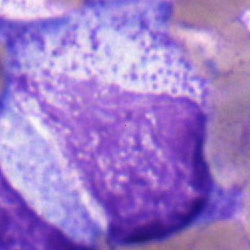 A promyelocyte on a bone marrow smear.